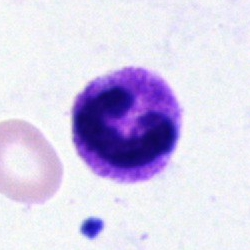 Morphology → polymorphonuclear neutrophil.